Peripheral blood smear
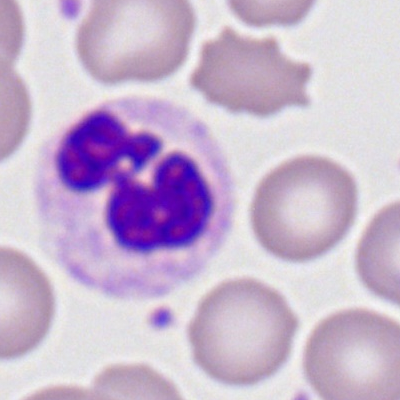Neutrophil (segmented).